360×363 px; peripheral blood film.
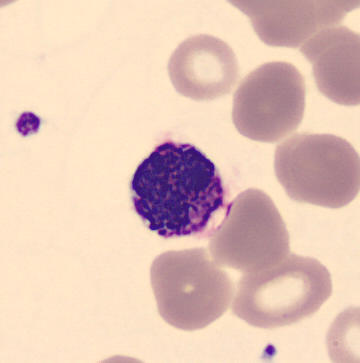
Basophilic granulocyte.